Cropped around one cell; bone marrow smear; Pappenheim-stained
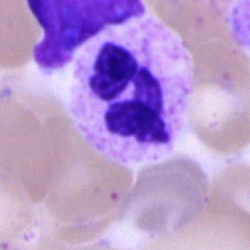
Q: What is the morphological classification of this cell?
A: A neutrophil (segmented).